Bone marrow smear; 40× oil immersion
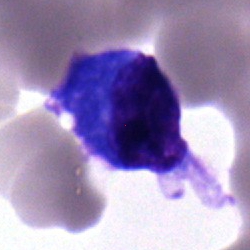

Q: Identify the cell.
A: This is a plasma cell.